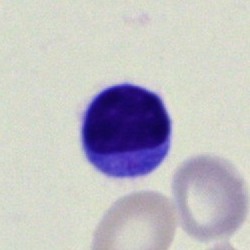

Q: Identify the cell.
A: This is a lymphocyte.